Brightfield, 40× oil-immersion objective · bone marrow aspirate smear
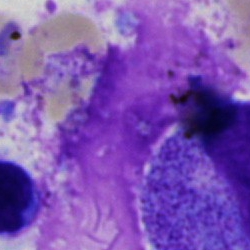

Q: What is shown here?
A: An artifact.